Cropped around one cell. MGG-stained. Bone marrow aspirate smear:
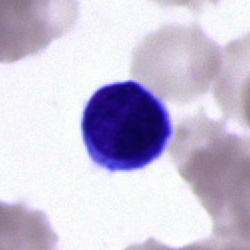

Morphological class: lymphocyte.